Bone marrow smear: 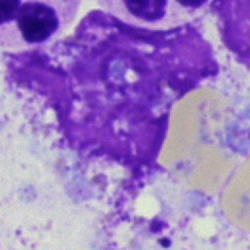
Q: What is shown here?
A: Artifact.